Bone marrow smear
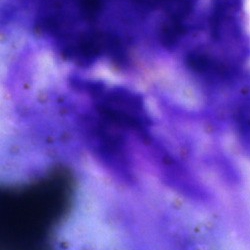

Specimen: bone marrow smear.
Morphological class: artefact.